Brightfield, 40× oil-immersion objective · bone marrow aspirate smear:
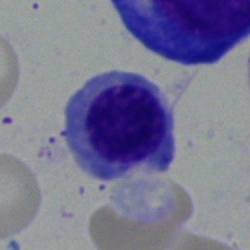 The classification is erythroblast.